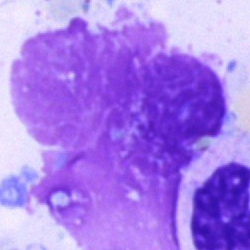
Morphology consistent with an artifact.